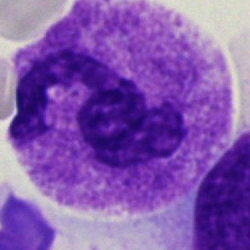

Bone marrow aspirate smear, cell at the center — neutrophil (segmented).